Bone marrow aspirate smear. Brightfield microscopy, 40× oil immersion: 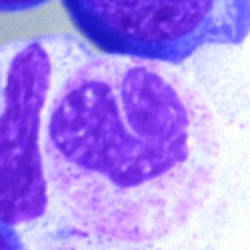 Cell = metamyelocyte.